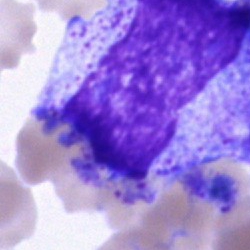 Specimen: bone marrow aspirate smear.
Cell: progranulocyte.
Lineage: myeloid.